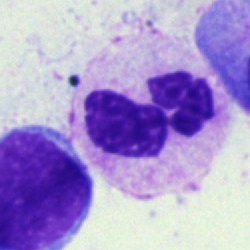 The classification is neutrophil (segmented).